Bone marrow smear: 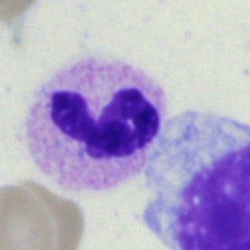Q: What is shown here?
A: This is a segmented neutrophil.